Bone marrow aspirate smear — 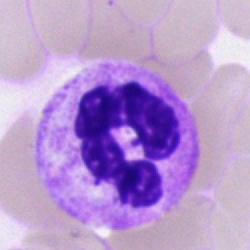

Morphology consistent with a polymorphonuclear neutrophil.